Bone marrow smear: 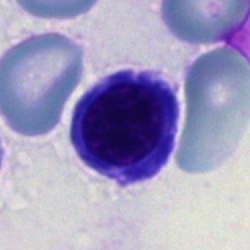Q: What cell is this?
A: It is a nucleated red blood cell.